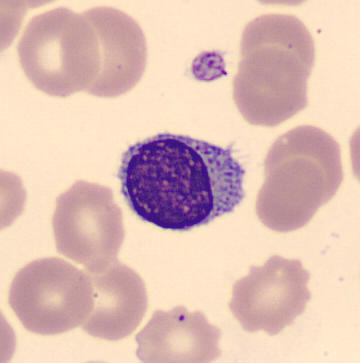

CellaVision DM96 · MGG stain · peripheral blood smear.

Cell type — lymphocyte.